Peripheral blood film · brightfield, 100× oil-immersion objective:
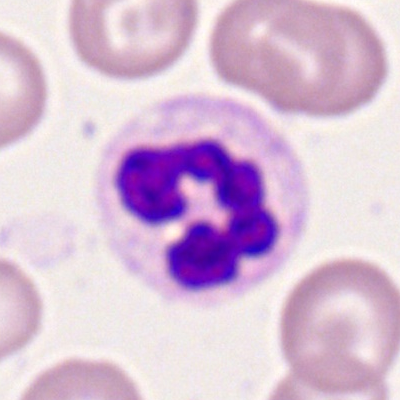 Morphological class: neutrophil (segmented).